Bone marrow smear.
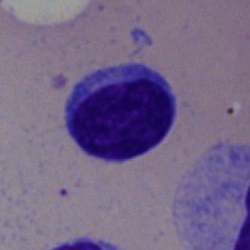Specimen: bone marrow aspirate smear.
Cell: lymphocyte.
Lineage: lymphoid.